Bone marrow smear.
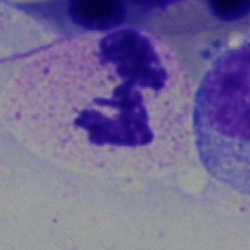Morphology → polymorphonuclear neutrophil.